Bone marrow smear
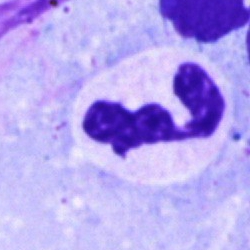 Morphological class — neutrophil (segmented).